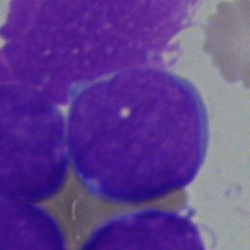 Single-cell crop from a bone marrow smear: blast cell.